Bone marrow smear. Image size 250×250. MGG-stained — 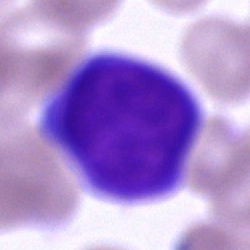

Specimen: bone marrow aspirate smear.
Cell type: blast cell.